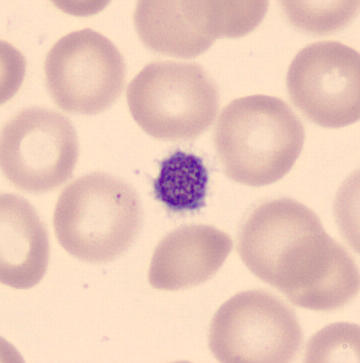
Morphology consistent with a platelet (thrombocyte). Image size 360×363 · peripheral blood film.